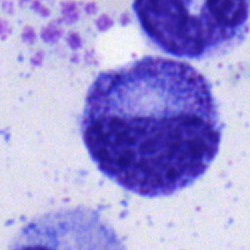
Morphology consistent with a myelocyte.